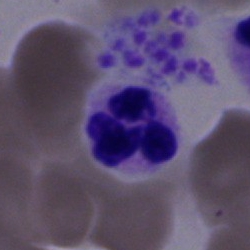

Bone marrow aspirate smear, cell at the center — nucleated red blood cell.